Bone marrow smear — 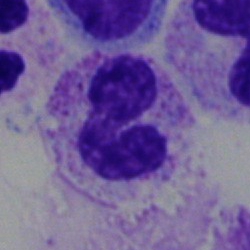 The cell shown is a neutrophil (segmented).